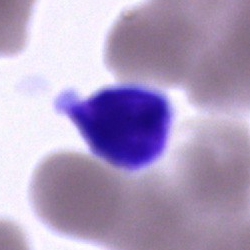 Specimen: bone marrow smear.
Cell type: lymphocyte.